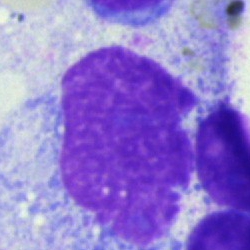 Classification: artifact.